250×250 px · bone marrow smear · brightfield, 40× oil-immersion objective
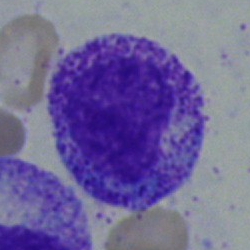 Q: What type of cell is this?
A: It is a myelocyte.